Peripheral blood film
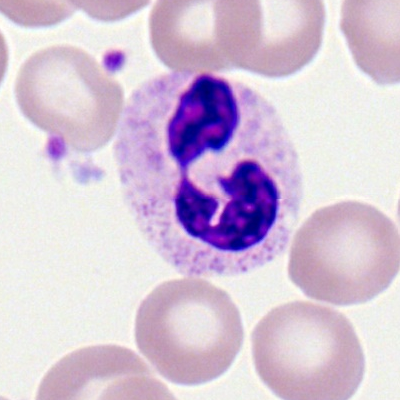Morphology consistent with a polymorphonuclear neutrophil.